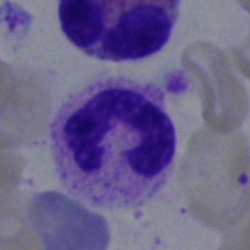

The cell is neutrophil (segmented).